Bone marrow smear.
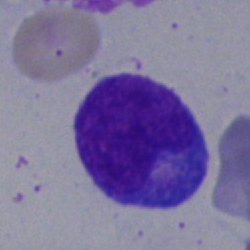This is a lymphocyte.